Bone marrow smear.
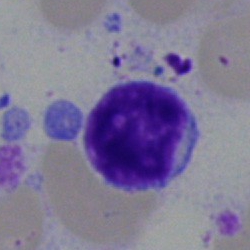
The cell shown is a lymphocyte.